Peripheral blood film · field centered on one cell · 400 by 400 pixels.
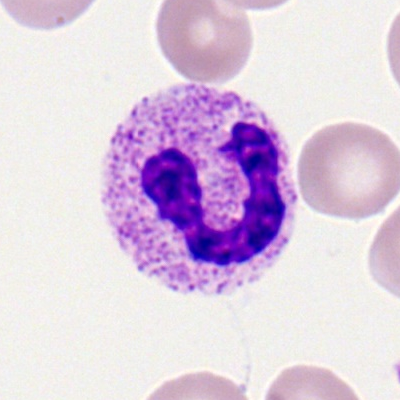 Cell: segmented neutrophil.